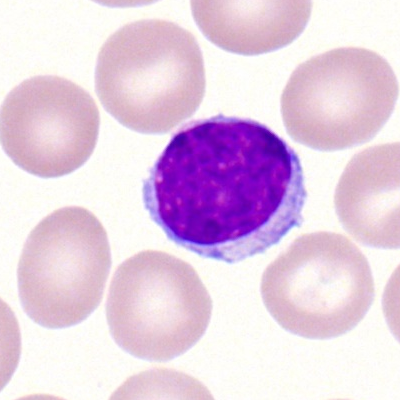 The morphological class is lymphocyte.